Bone marrow aspirate smear
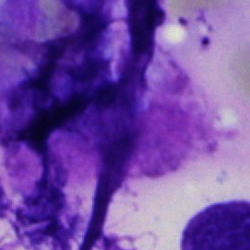

Morphology consistent with an artifact.